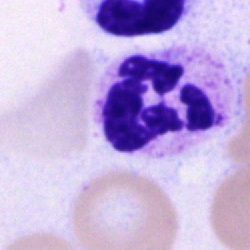Cell: neutrophil (segmented).